Bone marrow smear:
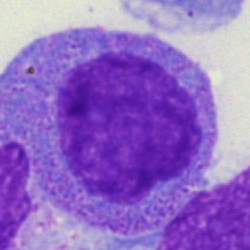

Cell = promyelocyte.